Bone marrow smear
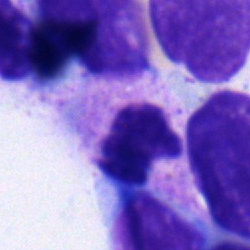
Morphological class — segmented neutrophil.